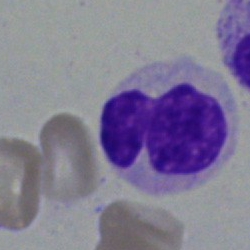Cell at the center identified as a polymorphonuclear neutrophil.